Bone marrow aspirate smear. Field centered on one cell: 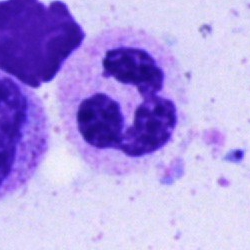 Q: What is the morphological classification of this cell?
A: This is a segmented neutrophil.